Bone marrow smear: 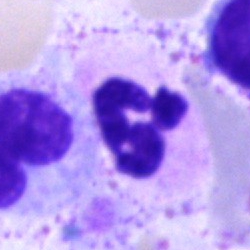

Showing a segmented neutrophil.